250×250 px; bone marrow aspirate smear: 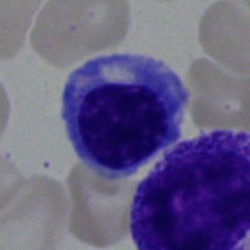 Nucleated red blood cell.